Pappenheim-stained · bone marrow smear:
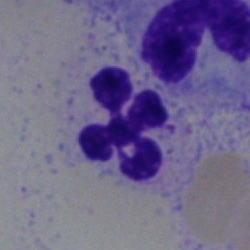
{"cell_type": "segmented neutrophil"}